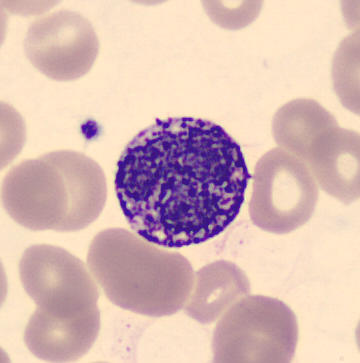 Single-cell crop from a peripheral blood smear: basophilic granulocyte.